Bone marrow aspirate smear.
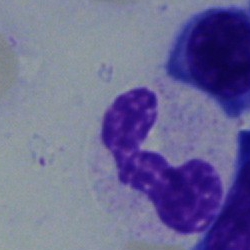 Cell type: polymorphonuclear neutrophil.